Bone marrow smear:
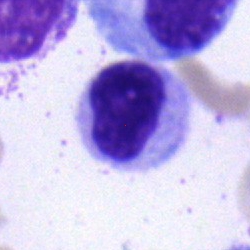Q: Which cell type is shown here?
A: It is a myelocyte.